Bone marrow aspirate smear — 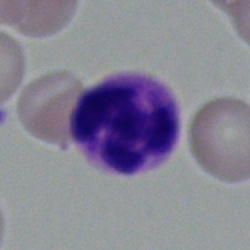The cell shown is a polymorphonuclear neutrophil.